40× oil immersion; image size 250×250; bone marrow smear
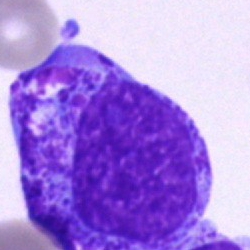{"cell_type": "promyelocyte"}